Peripheral blood smear
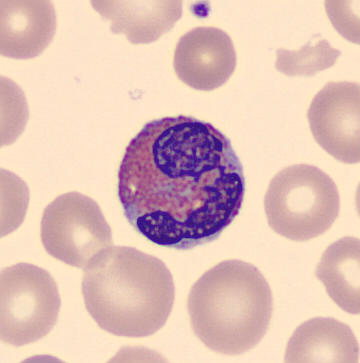

Morphology → eosinophilic granulocyte.